Bone marrow aspirate smear: 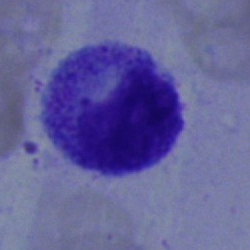Q: What cell is this?
A: This is a myelocyte.